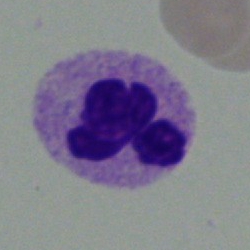Cell = polymorphonuclear neutrophil.